250 by 250 pixels · bone marrow aspirate smear · 40× objective, oil immersion — 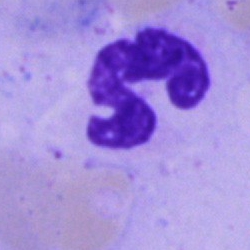Specimen: bone marrow smear.
Cell type: neutrophil (segmented).